Cropped around one cell; bone marrow smear; 250×250
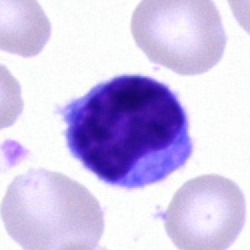
Showing a lymphocyte.